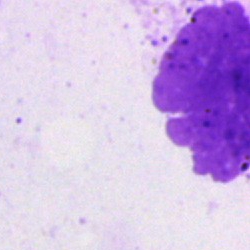 Morphology — artefact.